Single-cell crop · 40× objective, oil immersion · bone marrow smear:
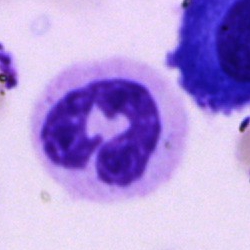 {"cell_type": "neutrophil (segmented)", "lineage": "myeloid"}